400 by 400 pixels. Peripheral blood film: 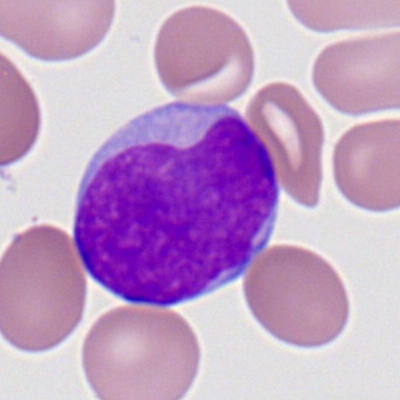 The morphological class is myeloid blast.